40× oil immersion. Bone marrow smear. MGG-stained: 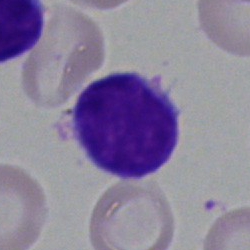

Morphology → lymphocyte.